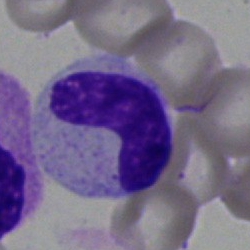
Single-cell crop from a bone marrow smear: stab cell.